Bone marrow aspirate smear.
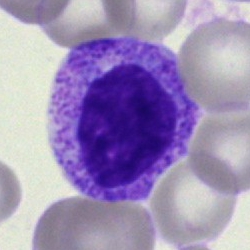Morphology consistent with a myelocyte.